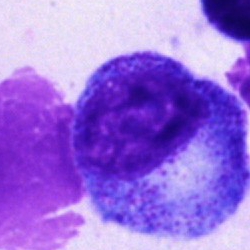
Cell type — promyelocyte.